Field centered on one cell · bone marrow aspirate smear · brightfield, 40× oil-immersion objective — 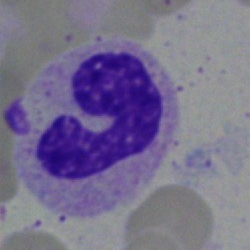The morphological class is band-form neutrophil.